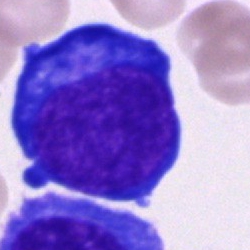 A proerythroblast on a bone marrow smear.